Bone marrow aspirate smear.
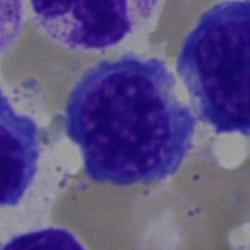

Nucleated red cell.